Bone marrow aspirate smear. May-Grünwald-Giemsa stain. 250×250: 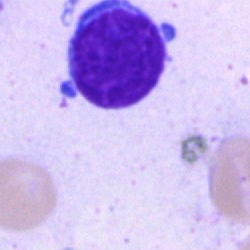

Cell: lymphocyte.